Peripheral blood smear
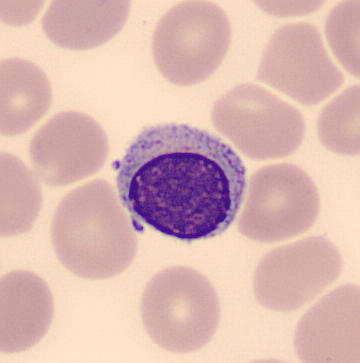Q: What is shown here?
A: It is a lymphocyte.